Bone marrow smear
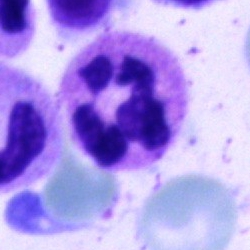
Cell at the center identified as a neutrophil (segmented).